Bone marrow aspirate smear:
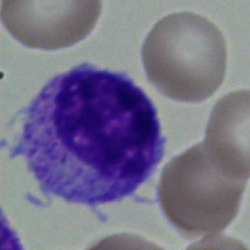
Specimen: bone marrow aspirate smear.
Classification: myelocyte.